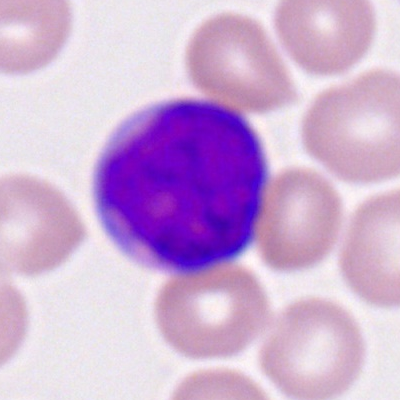Classification = myeloblast.